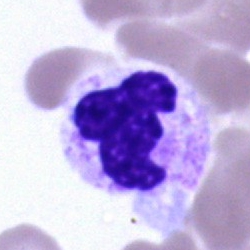

Classification = polymorphonuclear neutrophil.